Cell of interest centered in the field. Bone marrow smear
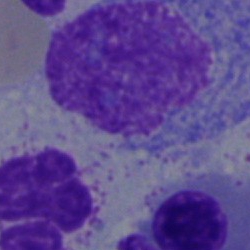Q: What is shown here?
A: An artefact.